Peripheral blood film — 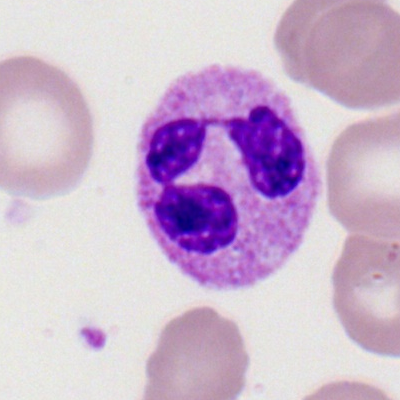Morphological class = polymorphonuclear neutrophil.